Peripheral blood smear: 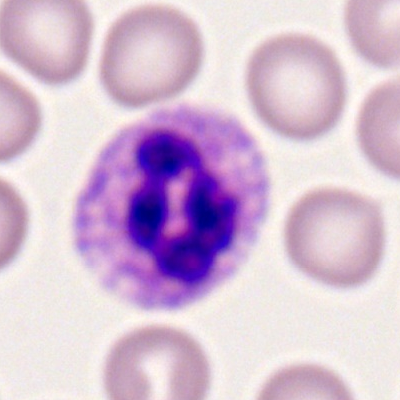
Morphology → neutrophil (segmented).